Bone marrow smear: 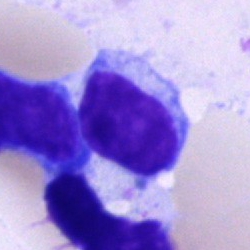 Showing a lymphocyte.